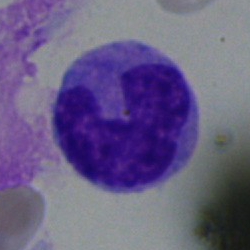A monocyte.